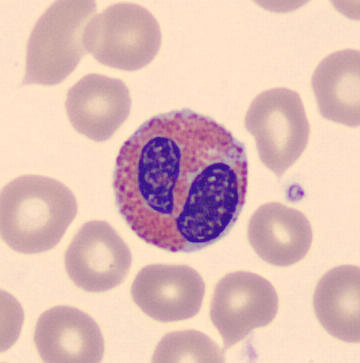Peripheral blood film. Cell type = eosinophilic granulocyte.